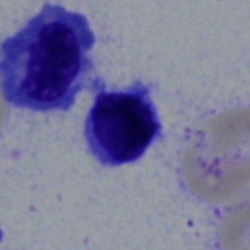
Classification — normoblast.